Field centered on one cell; bone marrow aspirate smear; MGG-stained
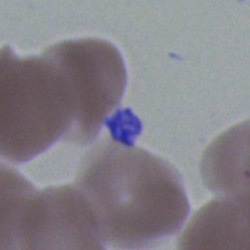 This is an artefact.